250×250. Bone marrow smear. Pappenheim-stained:
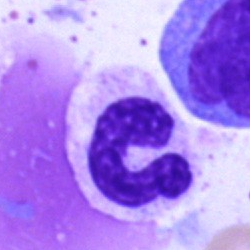 A stab cell.